Bone marrow aspirate smear.
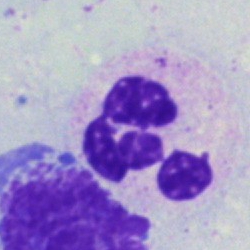

The morphological class is segmented neutrophil.